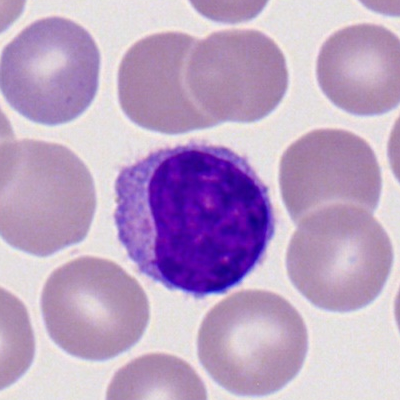Q: What cell is this?
A: This is a lymphocyte.